Bone marrow smear · Pappenheim-stained.
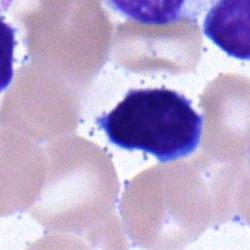The cell shown is a lymphocyte.